Bone marrow aspirate smear; brightfield microscopy, 40× oil immersion
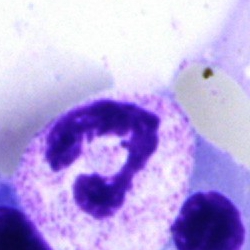 Specimen: bone marrow smear.
Classification: segmented neutrophil.
Lineage: myeloid.